Bone marrow smear · May-Grünwald-Giemsa stain
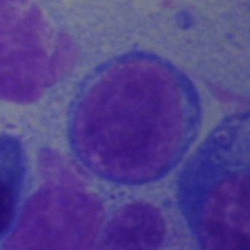
{"cell_type": "lymphocyte", "lineage": "lymphoid"}